Bone marrow smear; 250 by 250 pixels.
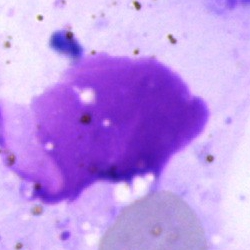Specimen: bone marrow smear.
Cell type: artefact.